Bone marrow aspirate smear: 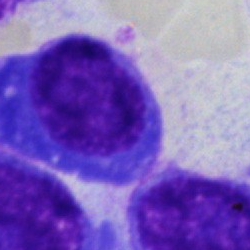
Cell — plasmacyte.